Bone marrow smear.
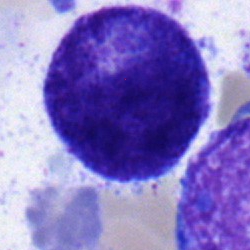 Q: What is the morphological classification of this cell?
A: This is a progranulocyte.